Bone marrow aspirate smear:
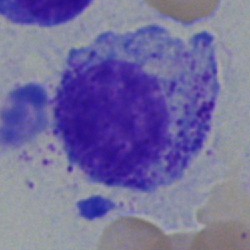Q: Which cell type is shown here?
A: A myelocyte.